Bone marrow aspirate smear · 250×250: 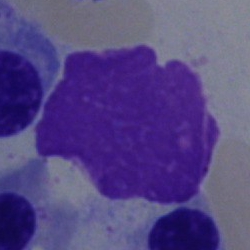

Q: What is shown here?
A: Artifact.